May-Grünwald-Giemsa stain. Bone marrow aspirate smear:
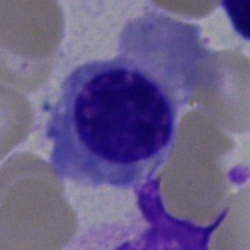Cell — erythroblast.